Bone marrow aspirate smear — 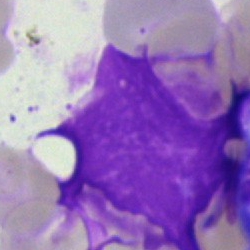

Classification — artifact.